Bone marrow aspirate smear:
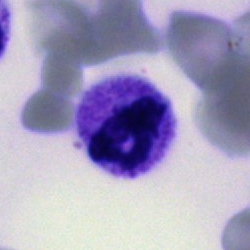 Morphology consistent with a neutrophil (segmented).